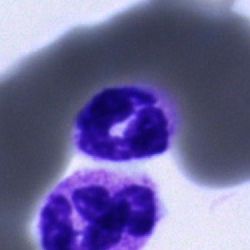{"cell_type": "neutrophil (segmented)", "lineage": "myeloid"}